Bone marrow smear. Cell of interest centered in the field. 250×250
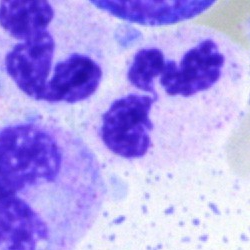 Specimen: bone marrow aspirate smear.
Morphological class: neutrophil (segmented).
Lineage: myeloid.